Bone marrow aspirate smear: 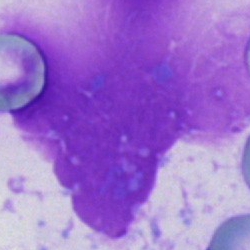
Q: What is shown here?
A: It is an artifact.